Peripheral blood smear.
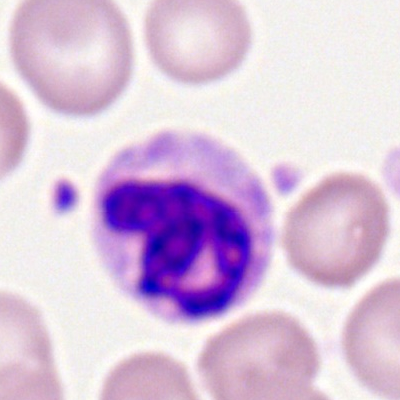Showing a segmented neutrophil.